Bone marrow aspirate smear:
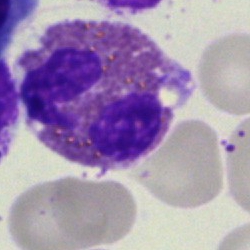
Showing an eosinophilic granulocyte.